Peripheral blood film: 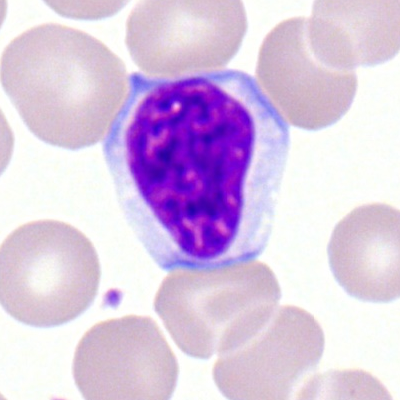
Morphological class = typical lymphocyte.